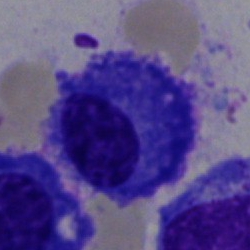 {"cell_type": "plasma cell", "lineage": "lymphoid"}